Bone marrow smear · May-Grünwald-Giemsa/Pappenheim stain — 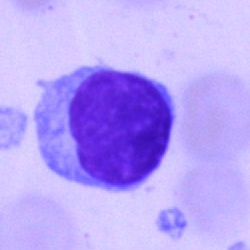 Cell — lymphocyte.